Field centered on one cell · bone marrow smear:
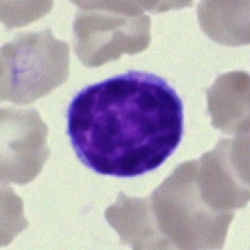 Lymphocyte.